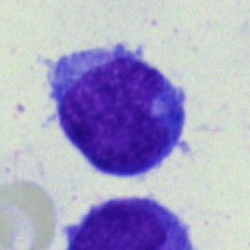Showing a blast cell.